Pappenheim-stained · bone marrow aspirate smear: 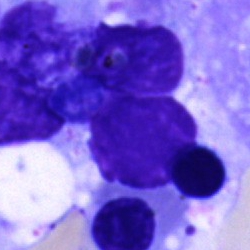
Cell — artifact.